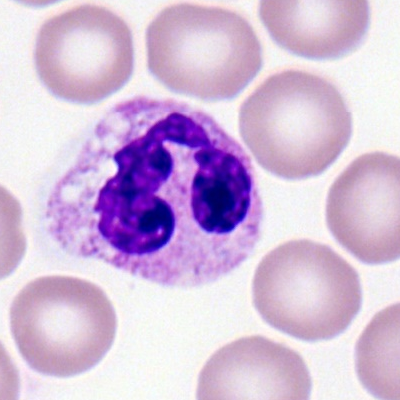Showing a neutrophil (segmented).